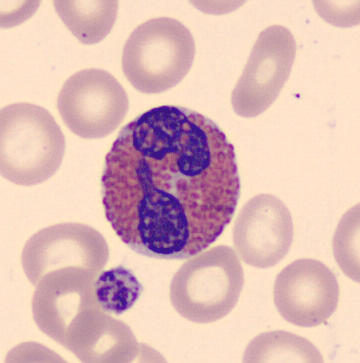

MGG stain; peripheral blood smear; image size 360×363.

{"cell_type": "eosinophilic granulocyte", "lineage": "myeloid"}